Bone marrow aspirate smear. Cell of interest centered in the field — 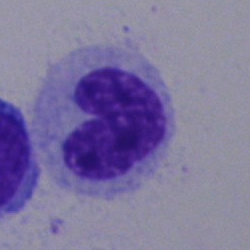

The classification is band neutrophil.